Peripheral blood smear
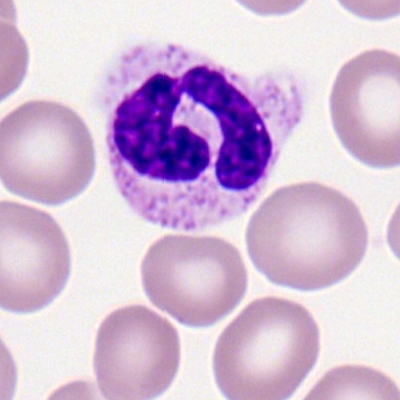A neutrophil (segmented).